Bone marrow aspirate smear; 250 by 250 pixels:
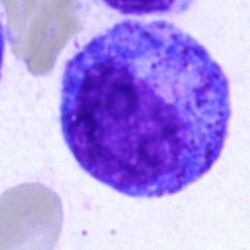
Classification = promyelocyte.